Bone marrow smear:
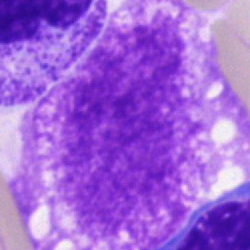

Impression → artifact.